Bone marrow smear — 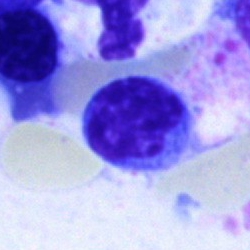

A lymphocyte.